Bone marrow smear: 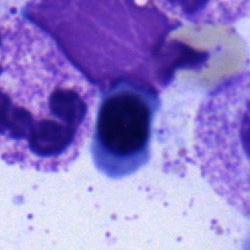Morphology → nucleated red blood cell.